Cropped around one cell; 40× oil immersion; bone marrow smear:
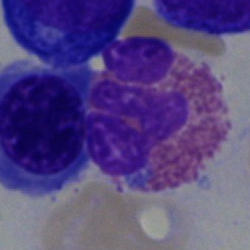
Showing an eosinophil.